Bone marrow smear
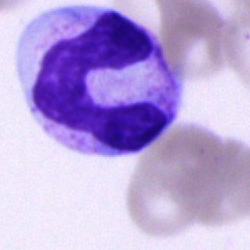

A stab cell.